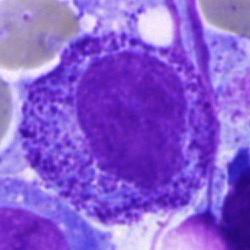
Promyelocyte.